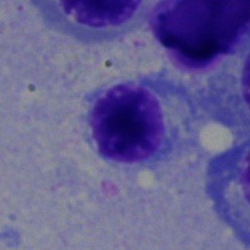Nucleated red blood cell.